Bone marrow smear · MGG-stained: 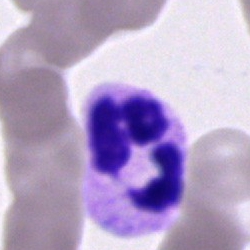

The cell shown is a neutrophil (segmented).